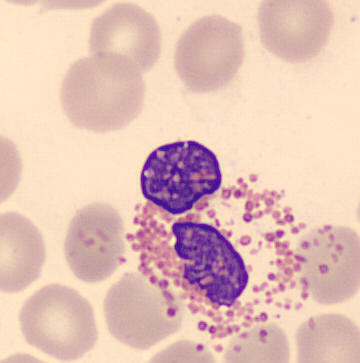

Q: Which cell type is shown here?
A: An eosinophilic granulocyte.
Peripheral blood film.